Cropped around one cell; 250 by 250 pixels; bone marrow aspirate smear
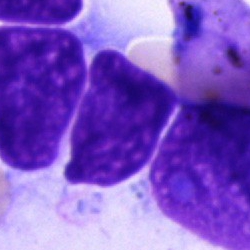Morphological class = artifact.